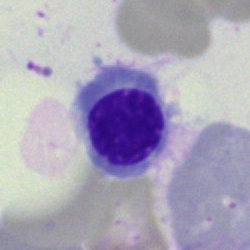Q: What type of cell is this?
A: Erythroblast.